Bone marrow aspirate smear · single-cell crop.
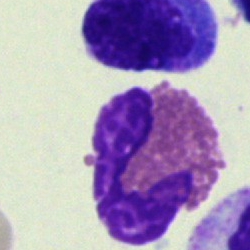 The cell is eosinophil.